Bone marrow smear · May-Grünwald-Giemsa stain — 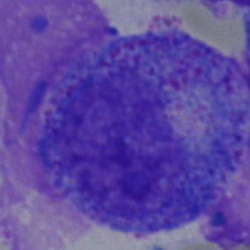 Morphology consistent with a progranulocyte.